Bone marrow smear:
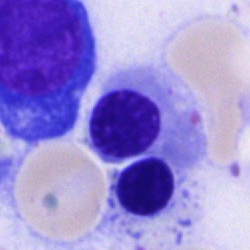Impression — nucleated red cell.